Brightfield, 40× oil-immersion objective · bone marrow aspirate smear:
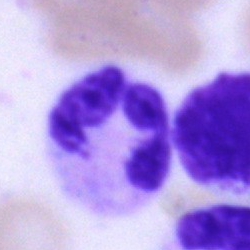This is a segmented neutrophil.